Bone marrow aspirate smear — 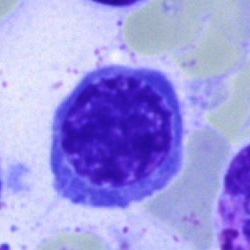

Nucleated red cell.